MGG-stained. Bone marrow aspirate smear. Brightfield microscopy, 40× oil immersion:
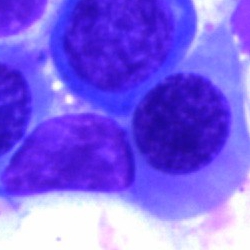
Showing a nucleated red cell.